Bone marrow smear. Field centered on one cell — 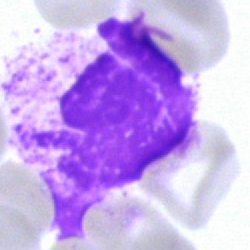

Cell — artifact.